Image size 366×369. Peripheral blood smear. May Grünwald-Giemsa stain — 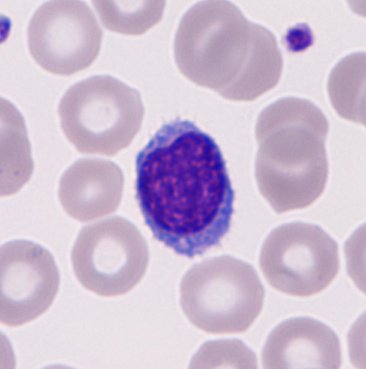

Specimen: peripheral blood film.
Classification: lymphocyte.
Lineage: lymphoid.